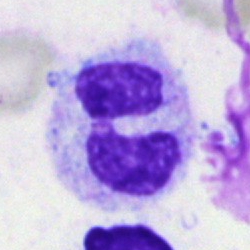

Morphology consistent with a neutrophil (segmented).